Bone marrow smear. May-Grünwald-Giemsa stain — 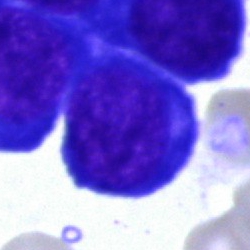Q: Which cell type is shown here?
A: Normoblast.